Bone marrow aspirate smear; Pappenheim-stained; brightfield microscopy, 40× oil immersion:
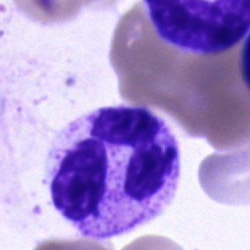Classification: neutrophil (segmented).